Bone marrow aspirate smear.
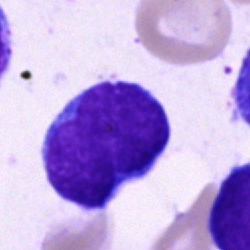
A blast cell.